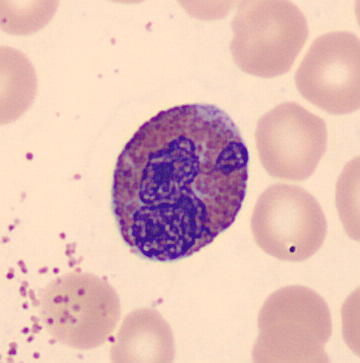

Image: Peripheral blood smear · field centered on one cell.

Cell — eosinophil.